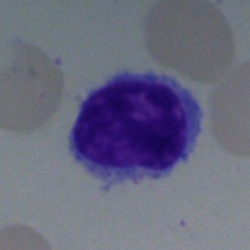 Cell at the center identified as a lymphocyte.